Single-cell crop. 250 by 250 pixels. Bone marrow smear.
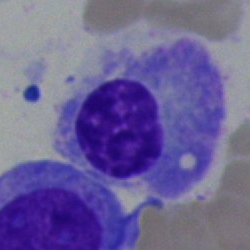
Specimen: bone marrow smear.
Morphological class: plasmacyte.
Lineage: lymphoid.